Bone marrow smear: 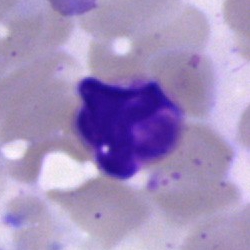 Q: What is shown here?
A: Artifact.